Peripheral blood film · field centered on one cell: 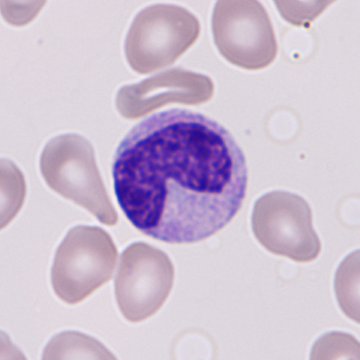

Specimen: peripheral blood smear.
Cell: immature granulocyte.
Lineage: myeloid.